Bone marrow aspirate smear
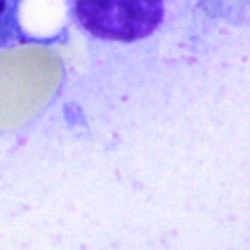
Specimen: bone marrow aspirate smear.
Cell: artefact.